Bone marrow smear; image size 250×250.
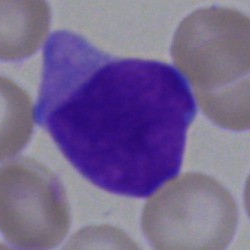 Q: What cell is this?
A: This is a blast.